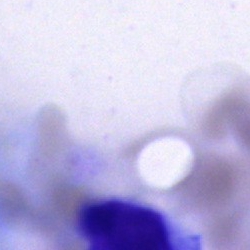

Impression — artefact.